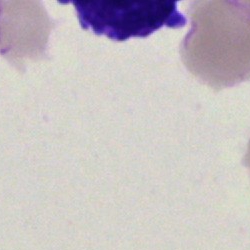 Q: What is shown here?
A: This is an artifact.